250 by 250 pixels · bone marrow smear: 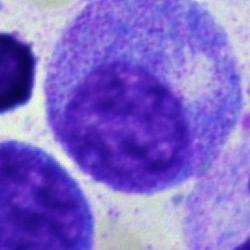 The cell shown is a progranulocyte.